250×250 · bone marrow aspirate smear · single-cell crop
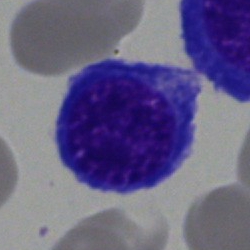
Q: Identify the cell.
A: It is an erythroblast.